Bone marrow smear · 40× objective, oil immersion.
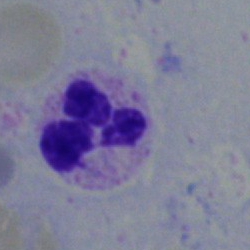
The cell shown is a segmented neutrophil.